Image size 250×250 · bone marrow smear · May-Grünwald-Giemsa stain.
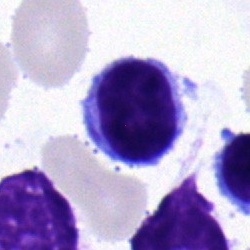{"cell_type": "lymphocyte"}